Cell of interest centered in the field. MGG-stained. Bone marrow aspirate smear
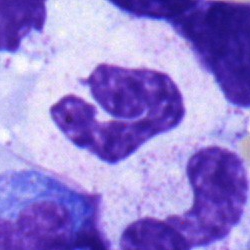Showing a polymorphonuclear neutrophil.